Bone marrow smear.
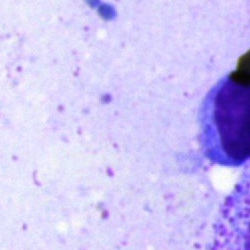
Cell at the center identified as an artefact.